Bone marrow aspirate smear
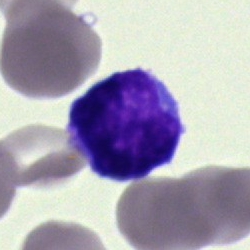

Q: What is the morphological classification of this cell?
A: A lymphocyte.